Bone marrow smear:
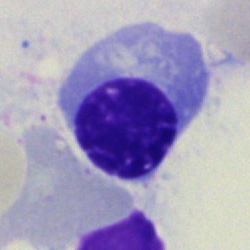Q: What type of cell is this?
A: A nucleated red blood cell.